Single-cell crop; bone marrow smear
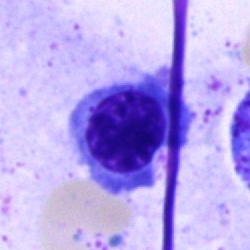The cell shown is an erythroblast.